40× oil immersion; bone marrow smear: 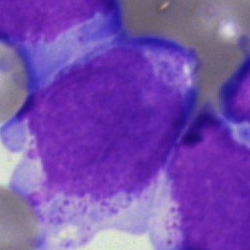
Q: What is shown here?
A: A blast.